Pappenheim-stained · cropped around one cell · bone marrow smear — 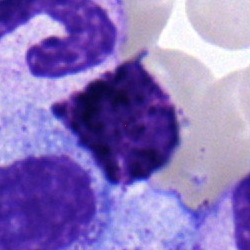

The cell is basophil.